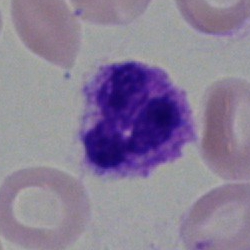

Polymorphonuclear neutrophil.